Bone marrow aspirate smear
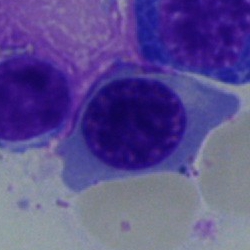 Specimen: bone marrow smear.
Morphological class: normoblast.